Bone marrow aspirate smear: 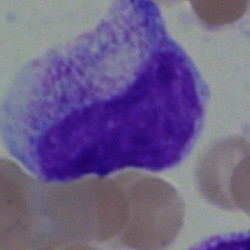
Q: What is shown here?
A: Metamyelocyte.